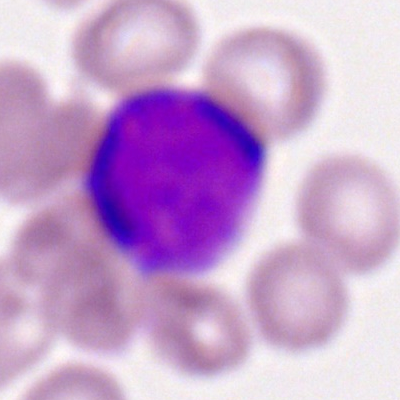

Myeloid blast.